Bone marrow smear.
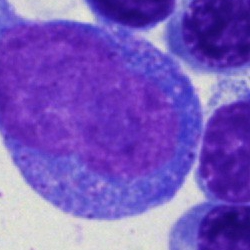
This is a pronormoblast.